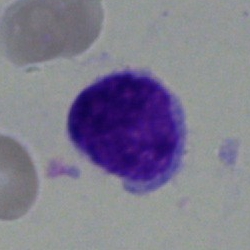 Q: What is shown here?
A: Lymphocyte.